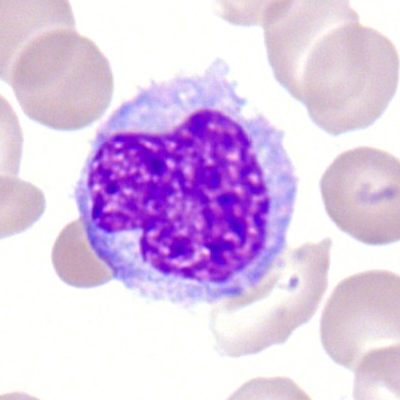

The classification is monocyte.